Brightfield, 40× oil-immersion objective. Bone marrow smear. May-Grünwald-Giemsa stain — 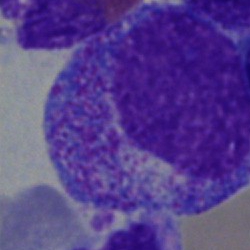 Specimen: bone marrow smear.
Classification: progranulocyte.
Lineage: myeloid.